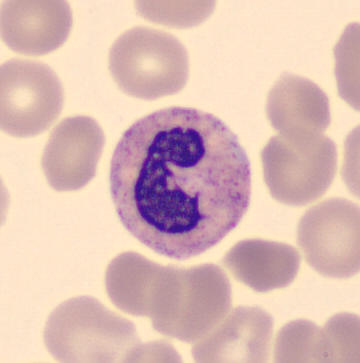
Peripheral blood smear · CellaVision DM96 digital cell image · May Grünwald-Giemsa stain. Morphology — band-form neutrophil.